Cell of interest centered in the field · May-Grünwald-Giemsa stain · bone marrow aspirate smear — 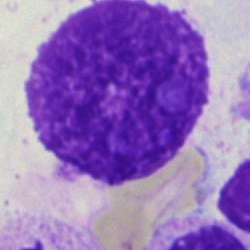Cell at the center identified as an artifact.